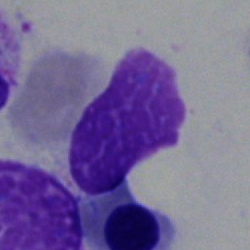An artifact on a bone marrow smear.